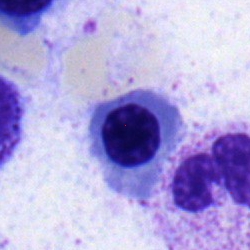
Q: What type of cell is this?
A: A nucleated red cell.